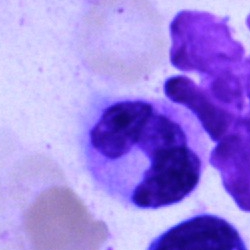 Cell — stab cell.